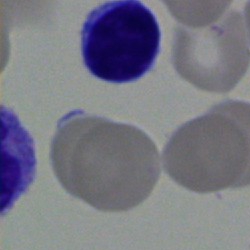 Cell type = lymphocyte.